Bone marrow aspirate smear — 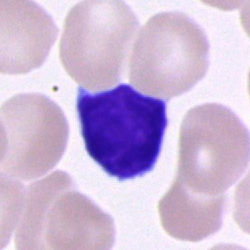

{"cell_type": "lymphocyte"}